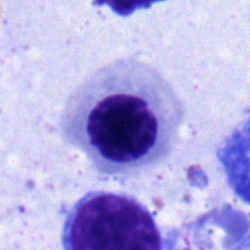
Classification = nucleated red blood cell.